Bone marrow aspirate smear · cell of interest centered in the field.
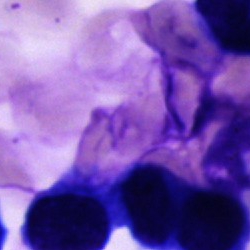Specimen: bone marrow aspirate smear.
Classification: artifact.